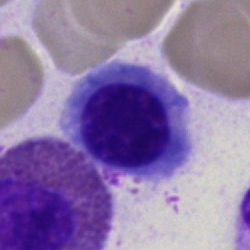

Showing a nucleated red cell.